40× oil immersion · bone marrow aspirate smear: 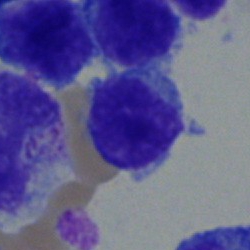

Morphology consistent with a lymphocyte.